Bone marrow aspirate smear · cell of interest centered in the field
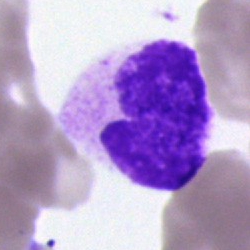An artifact.